Bone marrow smear — 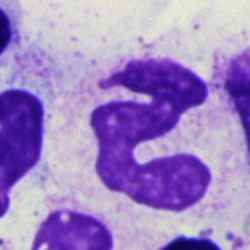A segmented neutrophil.